Peripheral blood smear — 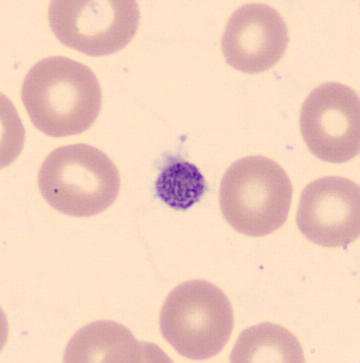
Morphological class: thrombocyte.